Bone marrow aspirate smear.
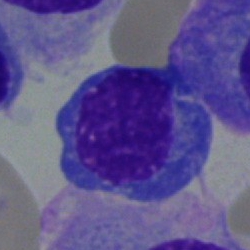
Q: What type of cell is this?
A: A plasma cell.